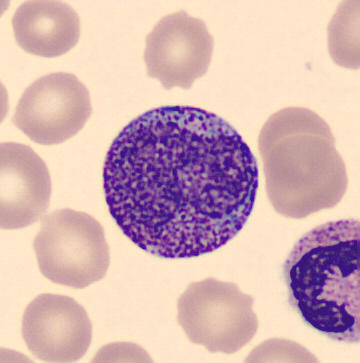Specimen: peripheral blood smear.
Classification: promyelocyte.
Lineage: myeloid.